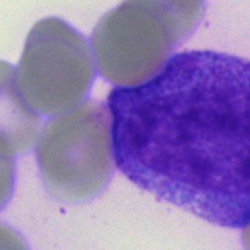
{"cell_type": "progranulocyte", "lineage": "myeloid"}